Cropped around one cell. Bone marrow aspirate smear
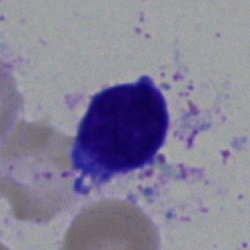Q: What type of cell is this?
A: A lymphocyte.